Bone marrow aspirate smear · brightfield, 40× oil-immersion objective.
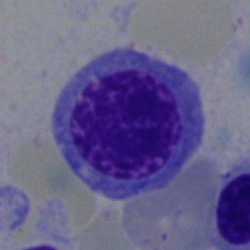 Specimen: bone marrow aspirate smear.
Morphological class: nucleated red cell.
Lineage: erythroid.